May-Grünwald-Giemsa stain. Bone marrow aspirate smear. Field centered on one cell:
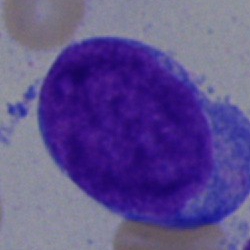 Cell at the center identified as a blast.